Single-cell crop; peripheral blood smear:
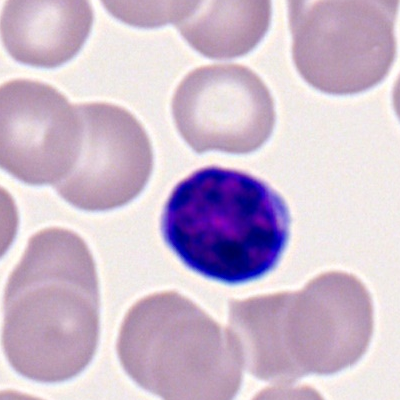
Morphology → lymphocyte.